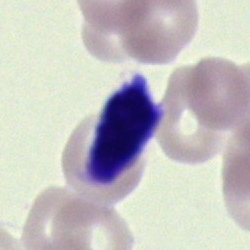

Bone marrow aspirate smear, cell at the center — lymphocyte.